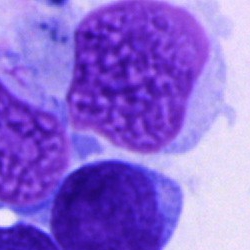

Cell: unidentifiable cell.